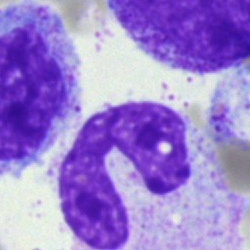
Band-form neutrophil.